Bone marrow aspirate smear
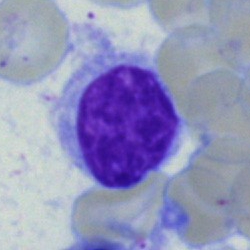
Morphology consistent with a lymphocyte.